Bone marrow aspirate smear:
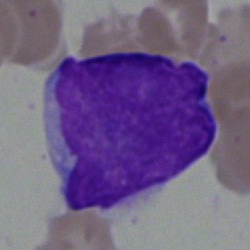
Cell type = blast.